Bone marrow smear · May-Grünwald-Giemsa/Pappenheim stain.
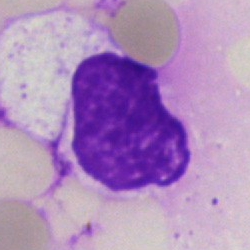

Q: What is shown here?
A: This is an artifact.